Bone marrow smear. MGG-stained — 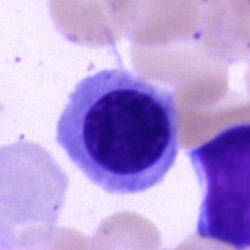 A nucleated red blood cell.